40× oil immersion · bone marrow aspirate smear.
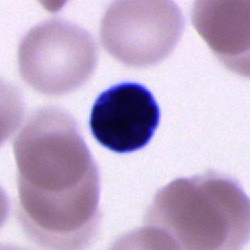Q: Which cell type is shown here?
A: An unidentifiable cell.